Bone marrow smear · Pappenheim-stained
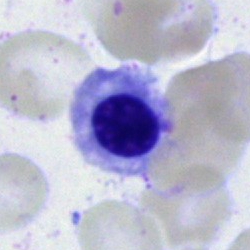
Morphology — normoblast.